Cell of interest centered in the field. Peripheral blood smear:
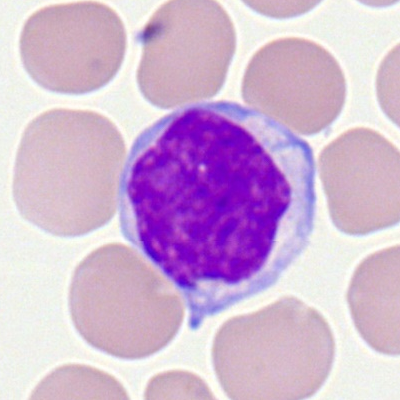Morphology consistent with a typical lymphocyte.